40× objective, oil immersion · bone marrow smear — 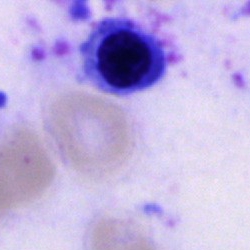
Showing an erythroblast.